Bone marrow smear; cropped around one cell — 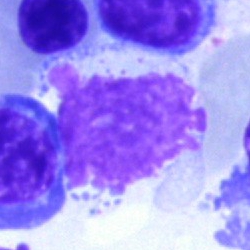
Classification = artifact.